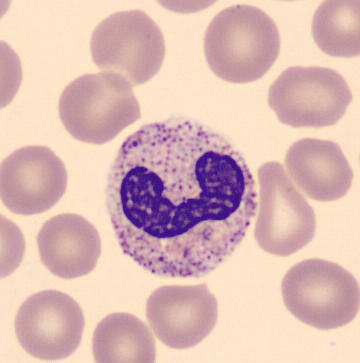
Band-form neutrophil. Peripheral blood film.